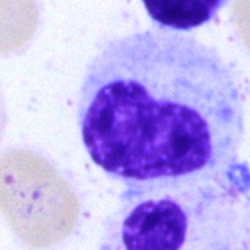This is a metamyelocyte.